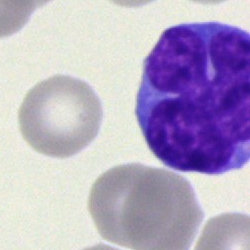 Q: What cell is this?
A: Monocyte.